Bone marrow smear.
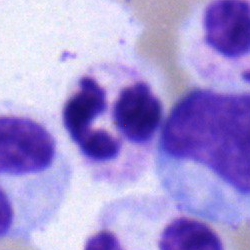
Cell at the center identified as a segmented neutrophil.